Bone marrow aspirate smear · May-Grünwald-Giemsa/Pappenheim stain:
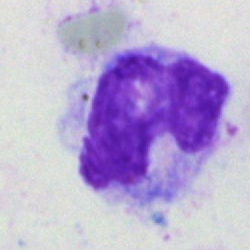

Specimen: bone marrow aspirate smear.
Morphological class: monocyte.
Lineage: myeloid.